Bone marrow smear.
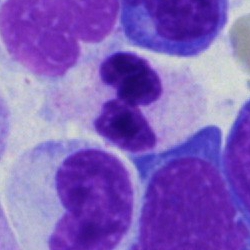

A polymorphonuclear neutrophil.